Bone marrow aspirate smear.
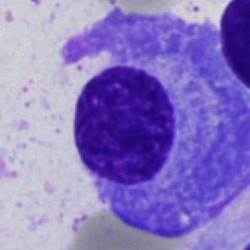
Morphology → plasmacyte.